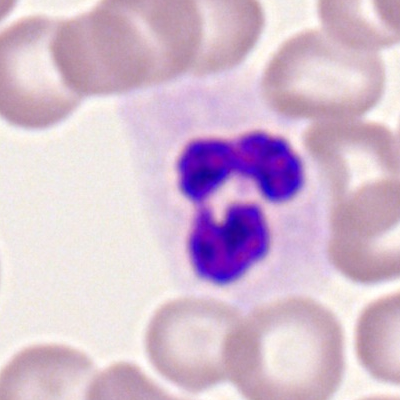Single-cell crop from a peripheral blood smear: neutrophil (segmented).